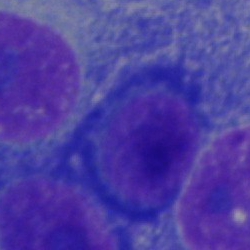
{"cell_type": "plasmacyte", "lineage": "lymphoid"}